Bone marrow aspirate smear
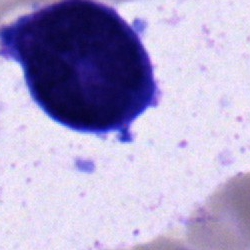Q: What is the morphological classification of this cell?
A: Blast cell.